Bone marrow smear:
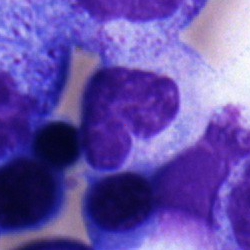
The cell shown is a band neutrophil.